Bone marrow smear: 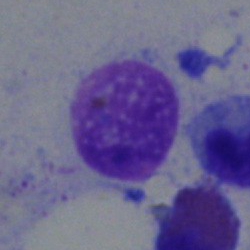 Morphology → artifact.